Bone marrow aspirate smear. Brightfield, 40× oil-immersion objective:
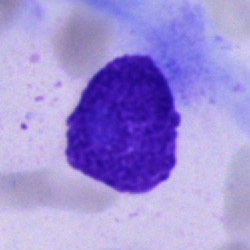

This is an artefact.